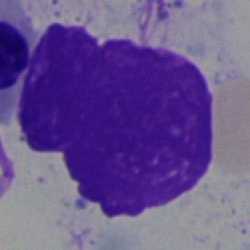

Q: What is shown here?
A: It is an artefact.